Bone marrow aspirate smear.
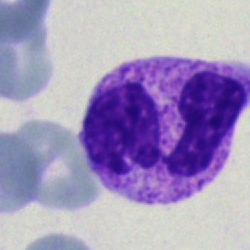A polymorphonuclear neutrophil.